Bone marrow aspirate smear: 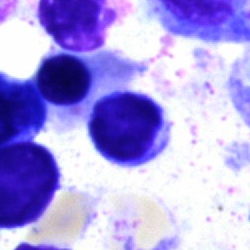

A lymphocyte.